Peripheral blood smear: 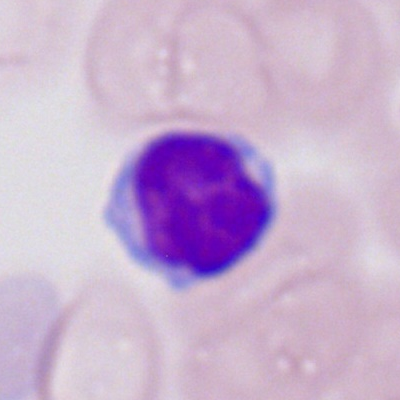 Specimen: peripheral blood smear.
Classification: lymphocyte.
Lineage: lymphoid.